Bone marrow aspirate smear:
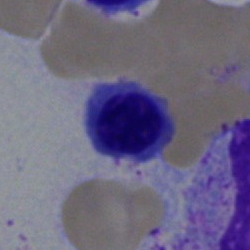 Impression → nucleated red cell.